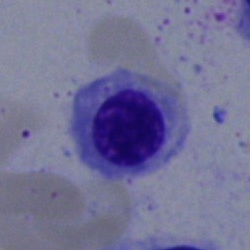 A normoblast.